Bone marrow aspirate smear. 40× oil immersion — 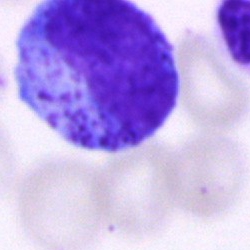Cell — progranulocyte.